40× objective, oil immersion. Bone marrow aspirate smear.
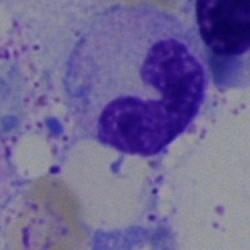

Morphology → neutrophil (segmented).